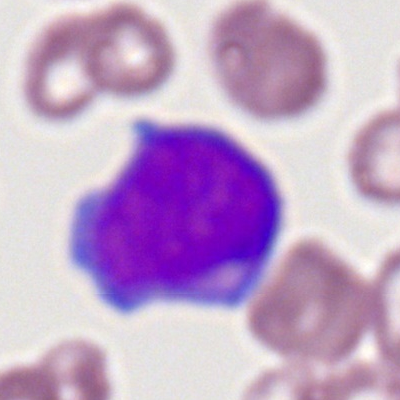

Q: What type of cell is this?
A: Myeloblast.